Bone marrow smear; cell of interest centered in the field; 250×250 px: 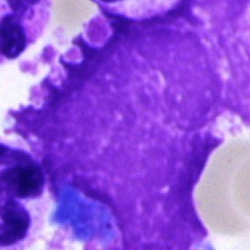
Morphology → artifact.